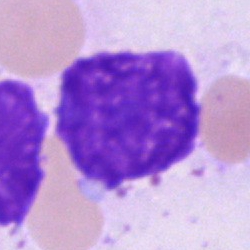

Morphology → artifact.